Field centered on one cell. Peripheral blood smear
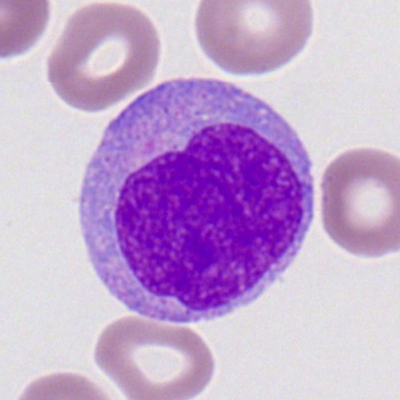

Q: What cell is this?
A: It is a myeloblast.